Bone marrow smear — 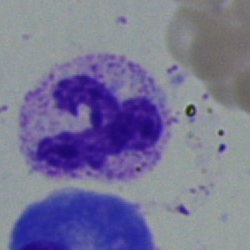
Q: What type of cell is this?
A: It is a segmented neutrophil.